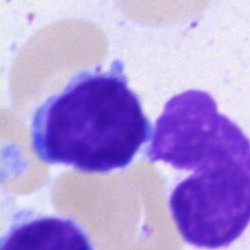Morphological class: lymphocyte.